Bone marrow smear — 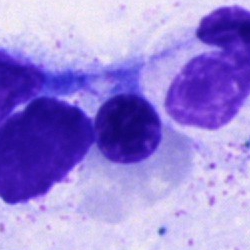
The cell shown is a normoblast.